MGG-stained. Field centered on one cell. Bone marrow smear:
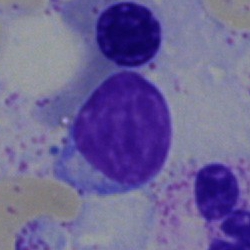
Specimen: bone marrow smear.
Morphological class: lymphocyte.
Lineage: lymphoid.